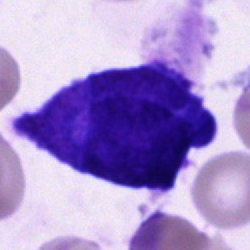 Q: What is the morphological classification of this cell?
A: Unidentifiable cell.